Bone marrow smear · cropped around one cell · 250×250 — 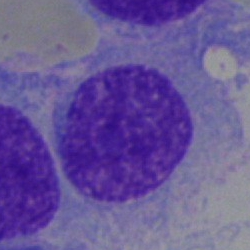Specimen: bone marrow smear.
Classification: plasma cell.
Lineage: lymphoid.